Bone marrow aspirate smear: 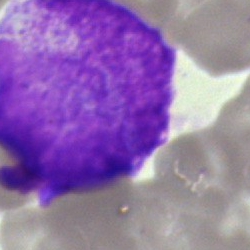

Classification: blast.